Bone marrow smear. Brightfield, 40× oil-immersion objective — 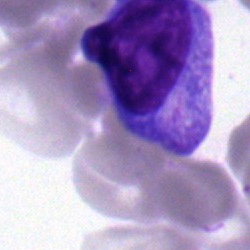The classification is plasma cell.